Cropped around one cell · 40× objective, oil immersion · bone marrow smear:
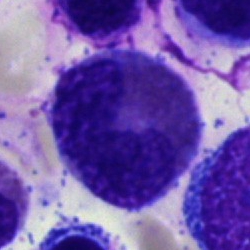Q: Identify the cell.
A: This is an eosinophilic granulocyte.